Bone marrow smear; brightfield, 40× oil-immersion objective: 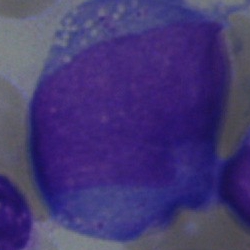 Morphology consistent with a blast cell.